Peripheral blood film — 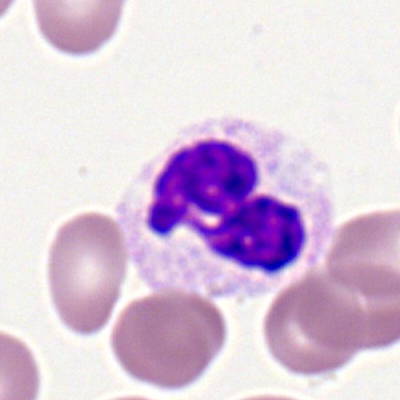
Morphology consistent with a neutrophil (segmented).